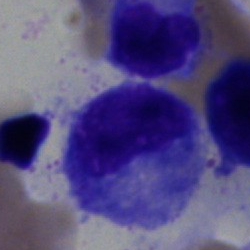

Morphology consistent with a promyelocyte.